40× oil immersion · bone marrow smear:
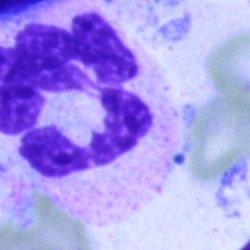Classification — neutrophil (segmented).